Bone marrow smear; MGG-stained; 250×250 px: 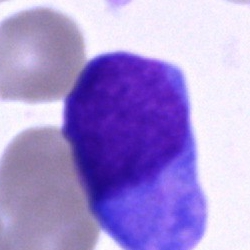Q: What cell is this?
A: A blast.